Bone marrow aspirate smear · 250×250 · field centered on one cell
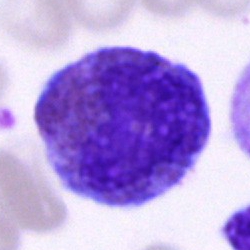

An eosinophilic granulocyte.